Peripheral blood smear
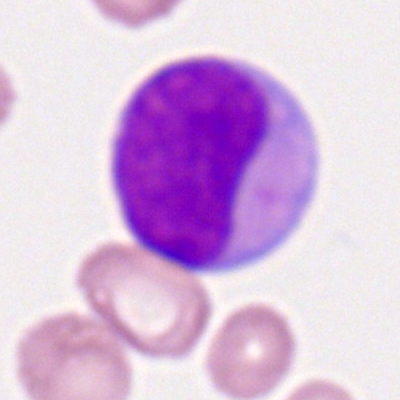 Impression → myeloblast.